Bone marrow smear; cropped around one cell — 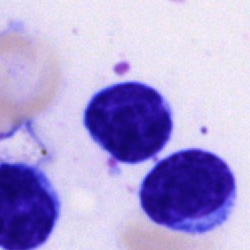
The cell shown is a lymphocyte.